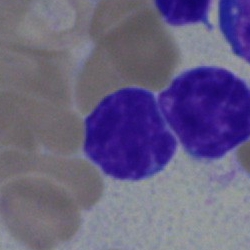Q: Which cell type is shown here?
A: Lymphocyte.